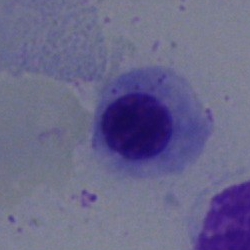
Single-cell crop from a bone marrow smear: normoblast.